Bone marrow aspirate smear:
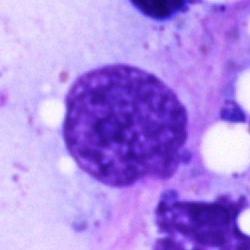
Artifact.